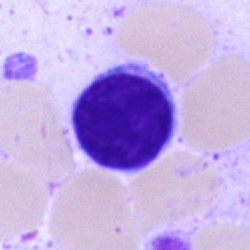

Specimen: bone marrow aspirate smear.
Morphological class: lymphocyte.